Bone marrow smear. MGG-stained
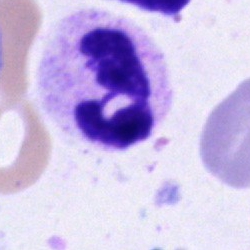Morphological class — neutrophil (segmented).